Bone marrow smear.
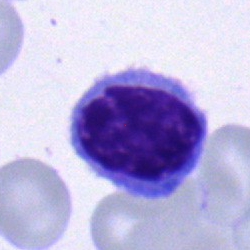 Morphology — lymphocyte.